Peripheral blood smear: 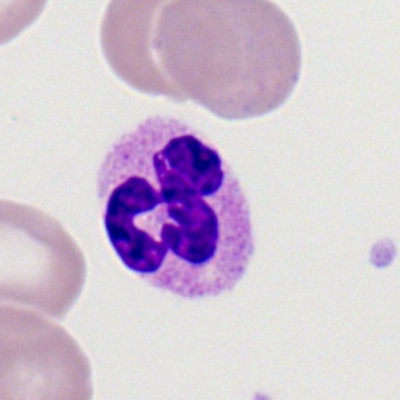
Morphology consistent with a segmented neutrophil.